Bone marrow aspirate smear: 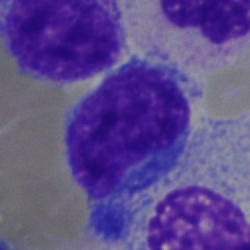 The morphological class is lymphocyte.